Bone marrow smear:
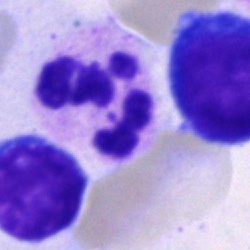 Cell type — polymorphonuclear neutrophil.